Cropped around one cell · bone marrow aspirate smear · MGG-stained: 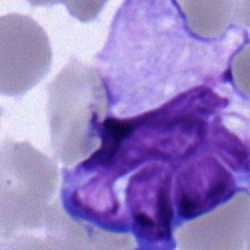Cell type: monocyte.